Bone marrow aspirate smear; brightfield, 40× oil-immersion objective.
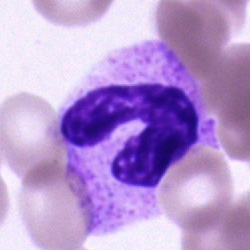The cell type is band neutrophil.